Bone marrow aspirate smear
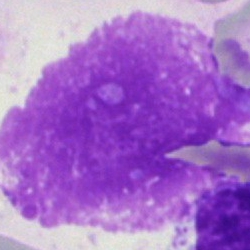 An artefact.